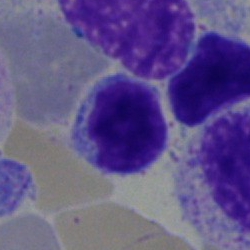

Cell type: lymphocyte.